Brightfield, 40× oil-immersion objective; bone marrow aspirate smear.
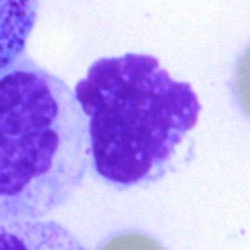 Artefact.